Bone marrow aspirate smear:
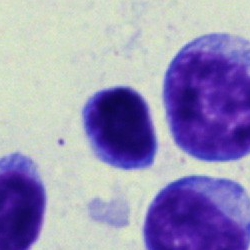Impression → lymphocyte.